Bone marrow smear.
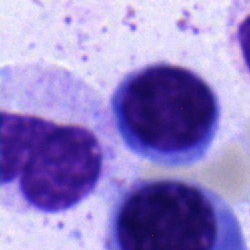
A stab cell.